Bone marrow aspirate smear
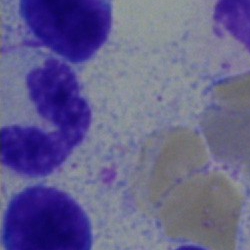

This is a neutrophil (segmented).